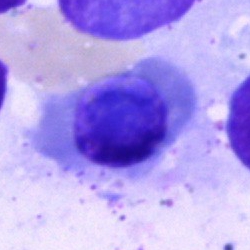Cell type = normoblast.